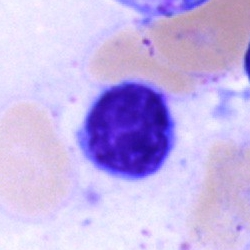

Specimen: bone marrow smear.
Classification: lymphocyte.
Lineage: lymphoid.